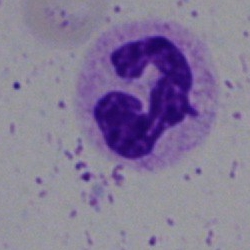Specimen: bone marrow smear.
Cell type: segmented neutrophil.